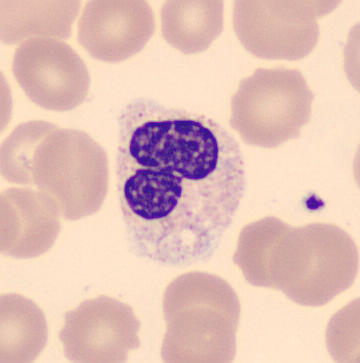 Specimen: peripheral blood film.
Morphological class: band neutrophil.